Bone marrow smear.
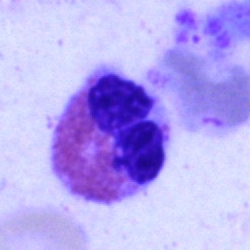Cell at the center identified as an eosinophil.